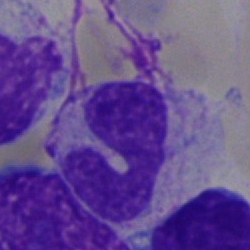

Impression → neutrophil (segmented).